250 by 250 pixels · bone marrow aspirate smear
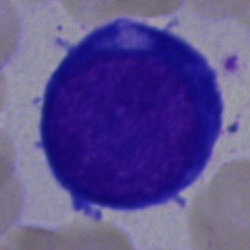

Q: Which cell type is shown here?
A: Proerythroblast.